Bone marrow smear · May-Grünwald-Giemsa stain
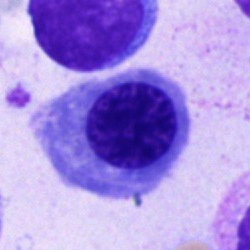
Q: What cell is this?
A: It is an erythroblast.